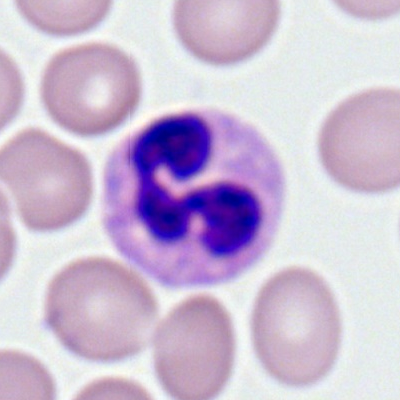
Single-cell crop from a peripheral blood smear: segmented neutrophil.